May-Grünwald-Giemsa/Pappenheim stain · bone marrow aspirate smear · cropped around one cell:
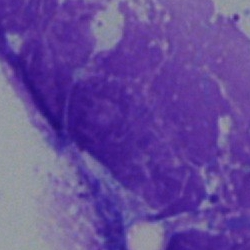 The cell shown is an artifact.